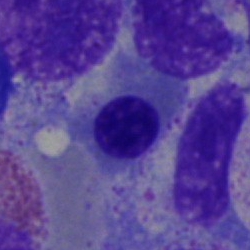This is a nucleated red blood cell.